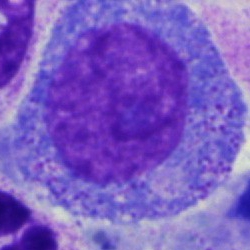 Cell = promyelocyte.